Pappenheim-stained. Bone marrow smear.
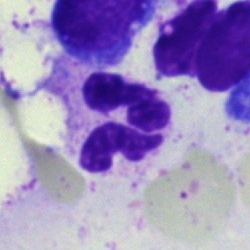

This is a neutrophil (segmented).